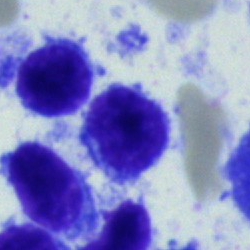

Q: What type of cell is this?
A: Lymphocyte.